Bone marrow smear — 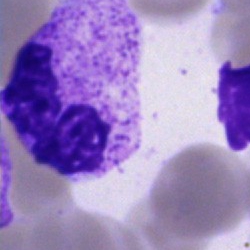 Neutrophil (segmented).